Bone marrow aspirate smear
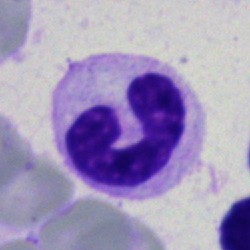 Morphological class — stab cell.